Bone marrow aspirate smear — 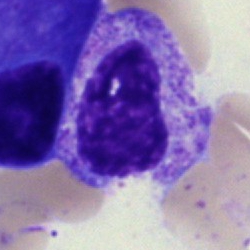
Specimen: bone marrow aspirate smear.
Classification: metamyelocyte.
Lineage: myeloid.